Bone marrow smear; Pappenheim-stained
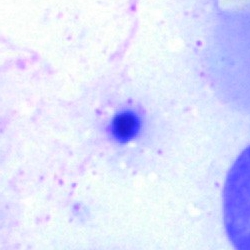 Q: What is shown here?
A: It is an artefact.